250 by 250 pixels · bone marrow aspirate smear — 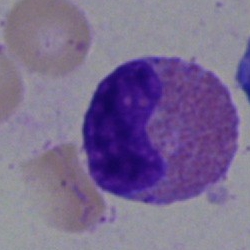

{"cell_type": "eosinophil"}